Bone marrow aspirate smear — 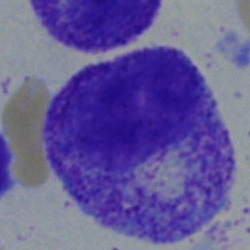Specimen: bone marrow smear.
Classification: myelocyte.
Lineage: myeloid.